250×250 px · bone marrow aspirate smear:
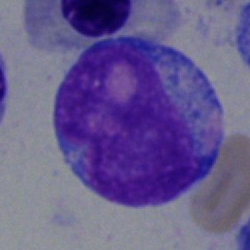 Morphology — blast.